Peripheral blood film:
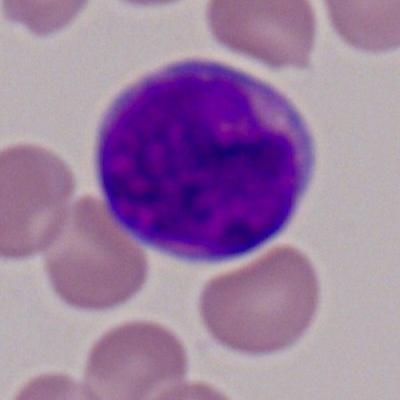 Specimen: peripheral blood smear.
Cell: myeloblast.
Lineage: myeloid.